MGG-stained · brightfield microscopy, 40× oil immersion · bone marrow aspirate smear — 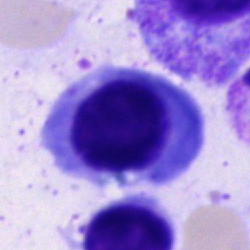
Morphology — nucleated red blood cell.